Bone marrow smear:
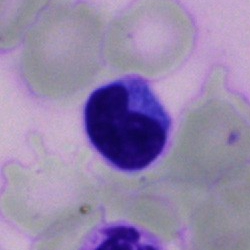 Morphology → lymphocyte.